Bone marrow smear
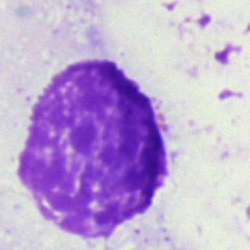
Cell — artefact.